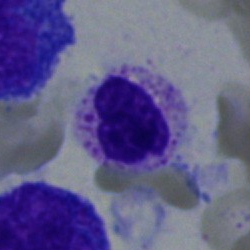Morphology → polymorphonuclear neutrophil.